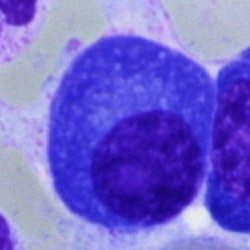
Q: What cell is this?
A: A plasma cell.